Bone marrow aspirate smear · 250×250 px: 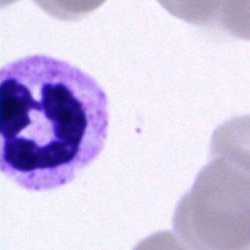
Morphology consistent with a polymorphonuclear neutrophil.